Bone marrow aspirate smear — 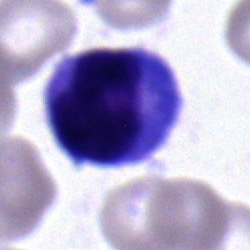

Classification: monocyte.